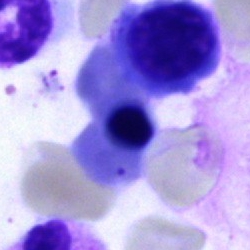

Q: What cell is this?
A: A nucleated red cell.